Peripheral blood film. Cell of interest centered in the field.
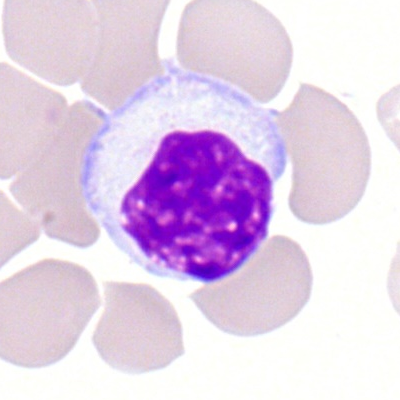 This is a lymphocyte.